Peripheral blood smear · Romanowsky-stained — 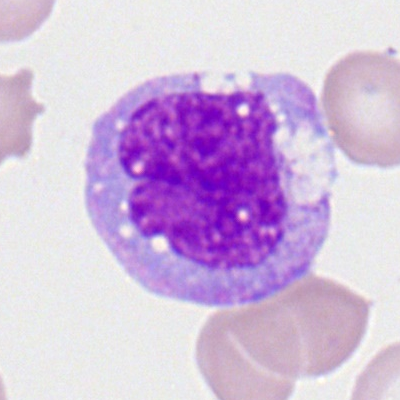 Monocyte.